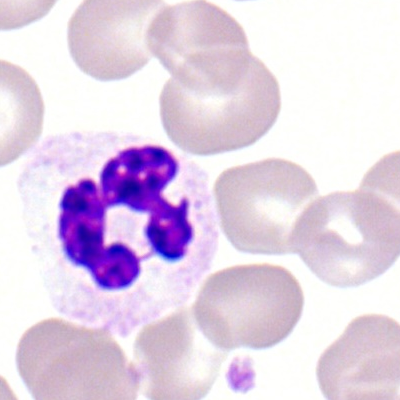
Cell: polymorphonuclear neutrophil.